250×250. Bone marrow aspirate smear. Pappenheim-stained — 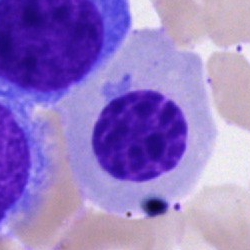Showing an erythroblast.